May-Grünwald-Giemsa stain. Bone marrow smear
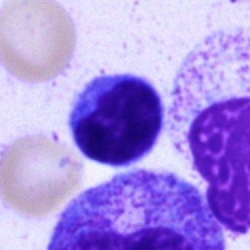 {"cell_type": "lymphocyte"}